Peripheral blood smear — 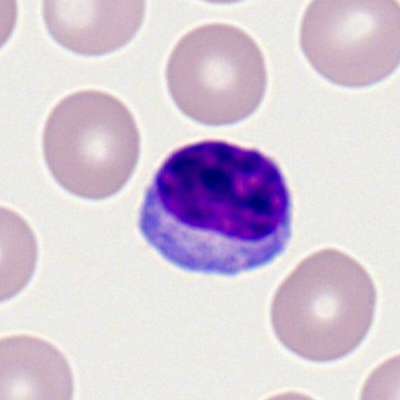 Impression → typical lymphocyte.